Bone marrow aspirate smear — 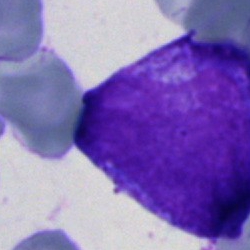 This is a blast.